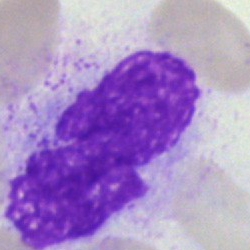

Bone marrow smear showing an artifact.